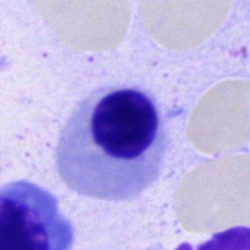 Q: What cell is this?
A: A nucleated red cell.